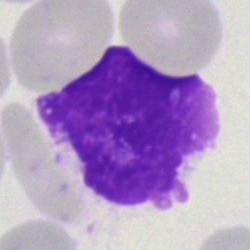 Bone marrow aspirate smear, cell at the center — artifact.